40× oil immersion · bone marrow aspirate smear · Pappenheim-stained — 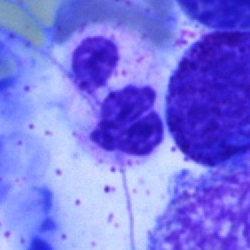Specimen: bone marrow smear.
Morphological class: polymorphonuclear neutrophil.
Lineage: myeloid.